Bone marrow aspirate smear: 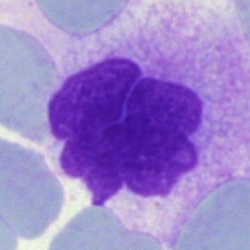
{"cell_type": "artifact"}